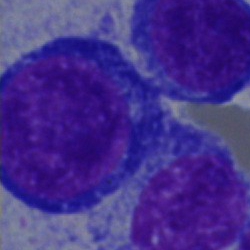Q: What is shown here?
A: Proerythroblast.